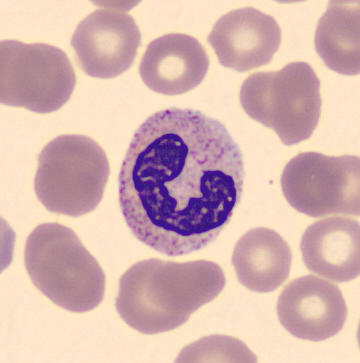

Morphological class = neutrophil (segmented).

Image: Peripheral blood film.